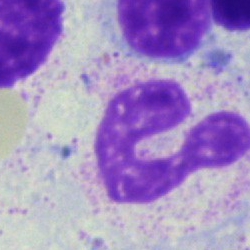The cell shown is a neutrophil (segmented).